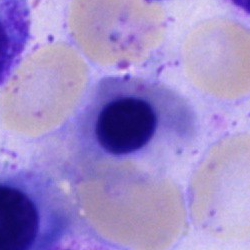

Q: Identify the cell.
A: It is a normoblast.